Single-cell crop; peripheral blood smear: 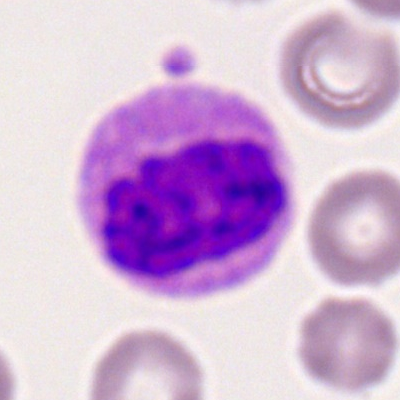 Showing an eosinophil.